Bone marrow aspirate smear · image size 250×250 — 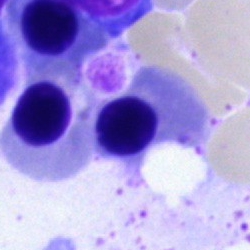 The cell shown is an erythroblast.